Cropped around one cell; brightfield, 100× oil-immersion objective; peripheral blood film:
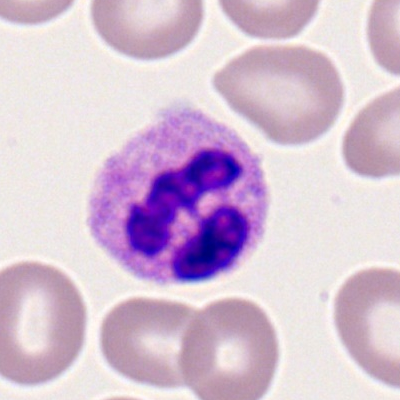 Cell at the center identified as a polymorphonuclear neutrophil.